Bone marrow smear
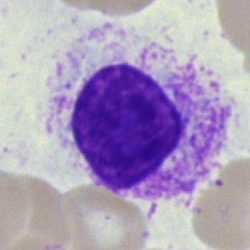

Cell type = artefact.